Single-cell crop · bone marrow smear: 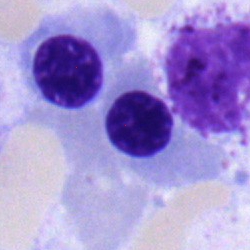

The morphological class is erythroblast.